Bone marrow smear: 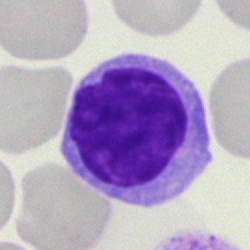

Q: What cell is this?
A: Lymphocyte.